Bone marrow smear. Brightfield, 40× oil-immersion objective
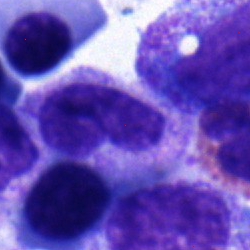Stab cell.